Bone marrow smear · cropped around one cell · brightfield, 40× oil-immersion objective:
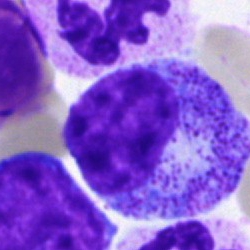

{"cell_type": "promyelocyte", "lineage": "myeloid"}